Peripheral blood smear. May-Grünwald-Giemsa-stained. Cell of interest centered in the field.
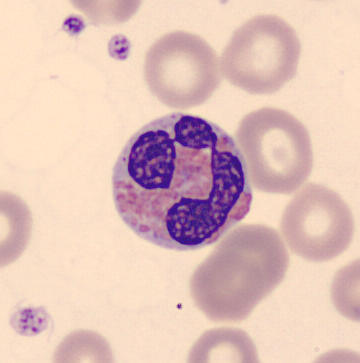
The cell shown is an eosinophilic granulocyte.